Cropped around one cell · bone marrow smear: 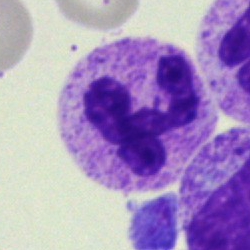

The cell shown is a neutrophil (segmented).